Bone marrow smear — 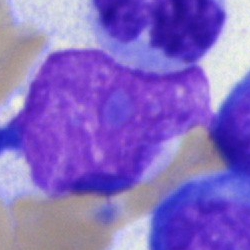

Cell at the center identified as a blast.